Bone marrow smear: 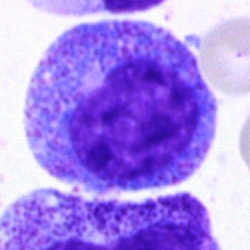 Q: Identify the cell.
A: It is a progranulocyte.